Field centered on one cell · bone marrow smear.
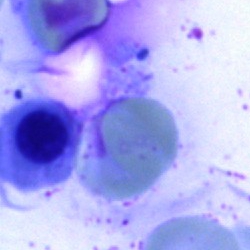

{"cell_type": "erythroblast", "lineage": "erythroid"}